40× objective, oil immersion. Bone marrow aspirate smear:
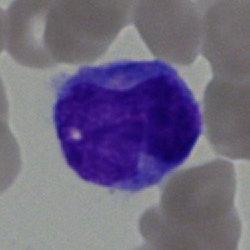 Specimen: bone marrow smear.
Morphological class: monocyte.
Lineage: myeloid.